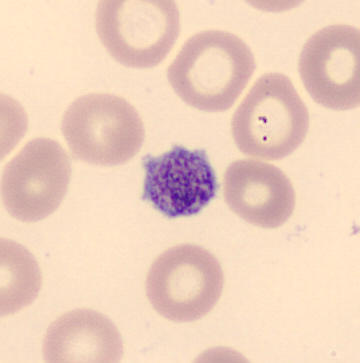
Showing a platelet (thrombocyte). Image: Peripheral blood film.